250 by 250 pixels. Bone marrow smear: 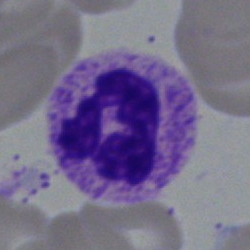 Q: What cell is this?
A: Polymorphonuclear neutrophil.